Cell of interest centered in the field; brightfield, 40× oil-immersion objective; bone marrow aspirate smear:
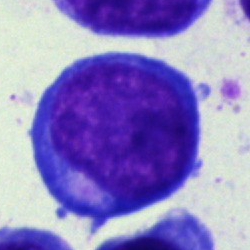

Cell = pronormoblast.